Bone marrow smear:
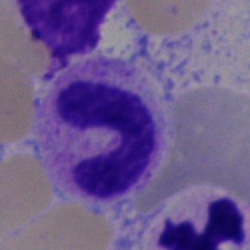

Cell at the center identified as a neutrophil (band).